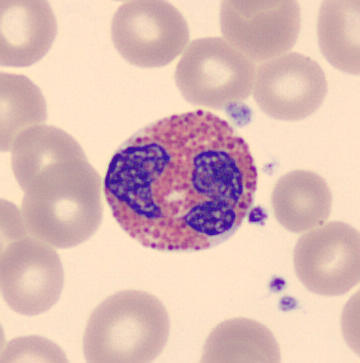
{"cell_type": "eosinophil", "lineage": "myeloid"}